Bone marrow aspirate smear — 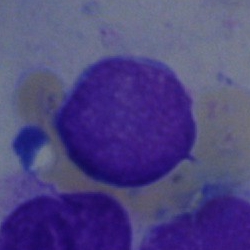Cell at the center identified as a blast.